Field centered on one cell · bone marrow smear
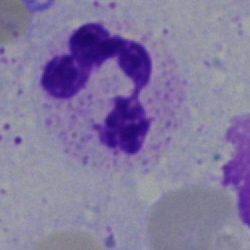Morphological class — neutrophil (segmented).